Bone marrow smear.
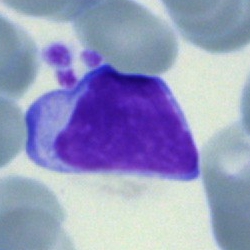Cell at the center identified as a lymphocyte.